Bone marrow aspirate smear: 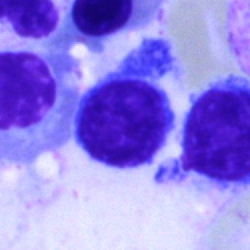
{"cell_type": "lymphocyte", "lineage": "lymphoid"}